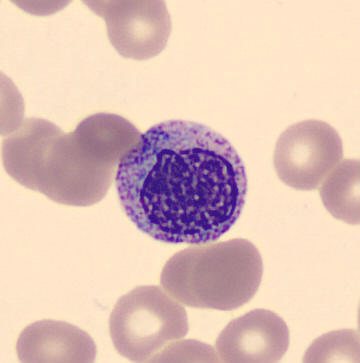 Preparation: Peripheral blood smear.

Cell type — myelocyte.